40× oil immersion · bone marrow smear · image size 250×250 — 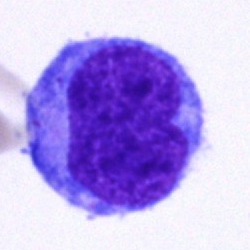 The cell shown is a blast.